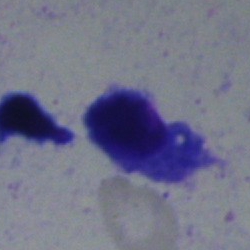
Specimen: bone marrow aspirate smear.
Classification: lymphocyte.
Lineage: lymphoid.